Peripheral blood film: 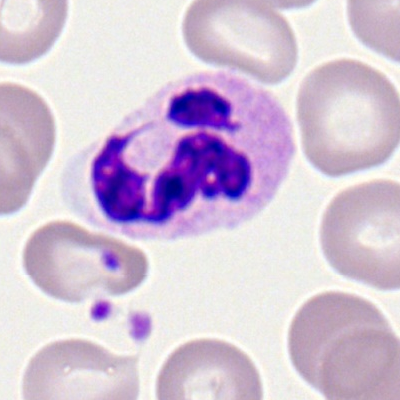

This is a neutrophil (segmented).